Bone marrow smear.
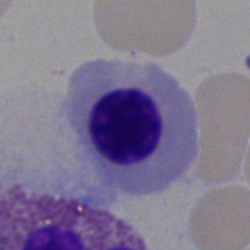Classification: nucleated red blood cell.